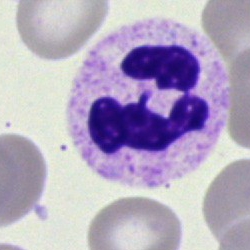
The cell type is neutrophil (segmented).